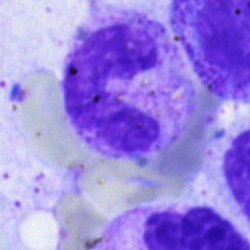Cell type — stab cell.